Bone marrow smear; image size 250×250
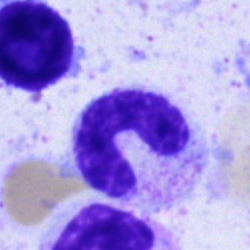Classification: stab cell.